Cell of interest centered in the field · May-Grünwald-Giemsa/Pappenheim stain · bone marrow aspirate smear — 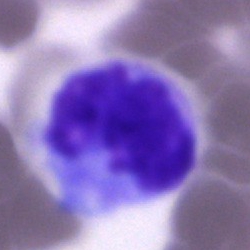 Q: What is the morphological classification of this cell?
A: Unidentifiable cell.